Peripheral blood smear
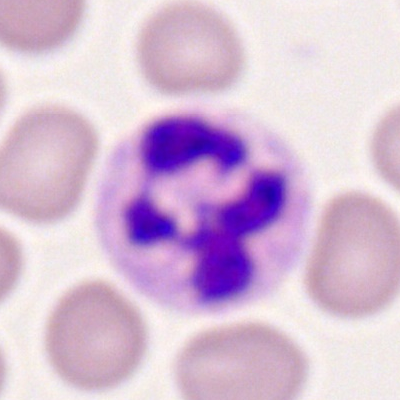Neutrophil (segmented).